Peripheral blood smear.
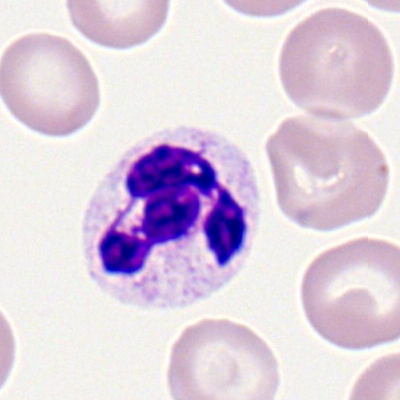
The cell type is segmented neutrophil.